May-Grünwald-Giemsa stain · bone marrow aspirate smear · field centered on one cell: 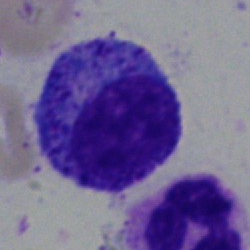

Cell = progranulocyte.